Bone marrow aspirate smear — 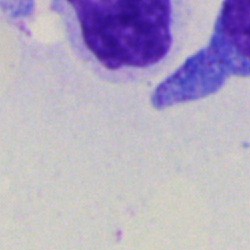
Cell at the center identified as an artifact.